M8 digital microscope (Precipoint), 100× oil immersion; peripheral blood smear:
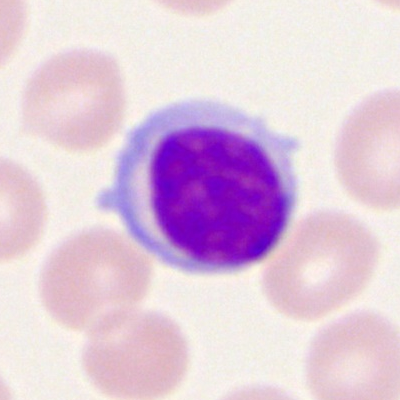
Cell type — lymphocyte.